360×363 px. Peripheral blood smear — 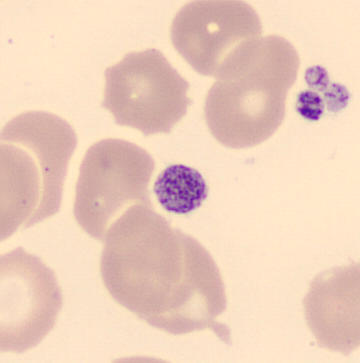
Classification: platelet.